May-Grünwald-Giemsa/Pappenheim stain · cell of interest centered in the field · bone marrow smear.
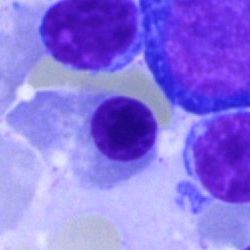 Q: Identify the cell.
A: A normoblast.